Bone marrow smear — 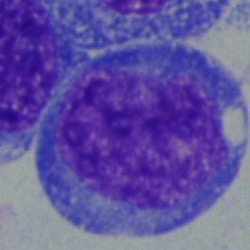 Cell type — blast.